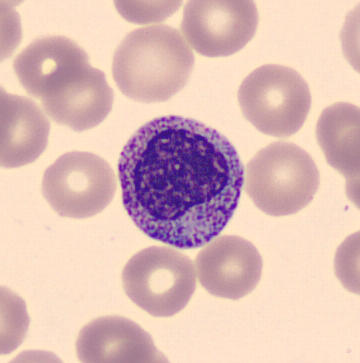

Identified as a myelocyte.

May Grünwald-Giemsa stain · peripheral blood film.